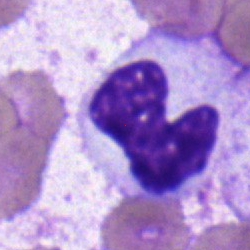 {"cell_type": "neutrophil (band)"}